250×250 px; May-Grünwald-Giemsa stain; bone marrow aspirate smear — 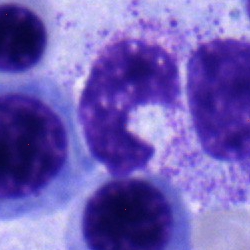 Showing a stab cell.